Bone marrow aspirate smear · 250×250 px · MGG-stained.
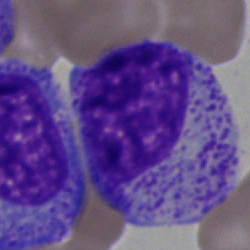
Cell at the center identified as a promyelocyte.